Bone marrow aspirate smear: 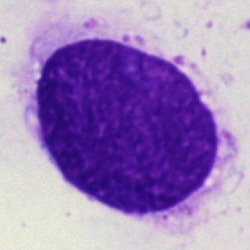
Morphology consistent with an artifact.